Bone marrow aspirate smear — 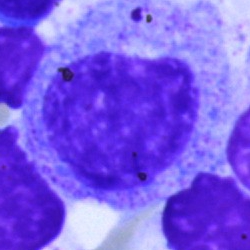

Showing a myelocyte.